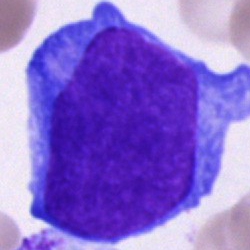

Q: Which cell type is shown here?
A: A blast cell.